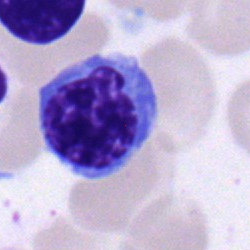A nucleated red cell on a bone marrow smear.